Image size 250×250 · brightfield, 40× oil-immersion objective · bone marrow smear:
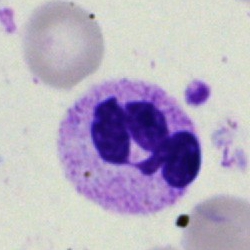 Q: Which cell type is shown here?
A: It is a polymorphonuclear neutrophil.